Bone marrow smear; brightfield, 40× oil-immersion objective — 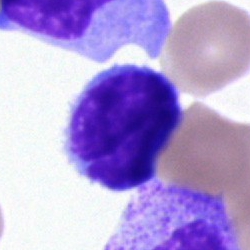 The cell shown is a lymphocyte.